Bone marrow smear: 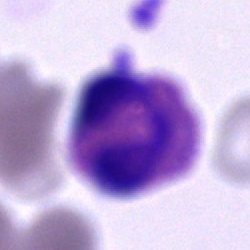

Impression → eosinophil.